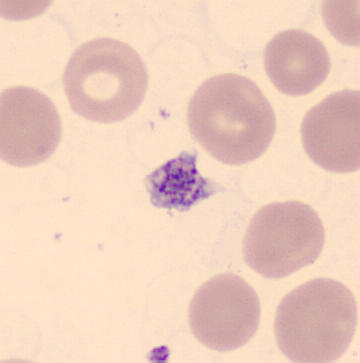 Morphology consistent with a platelet (thrombocyte).